Bone marrow aspirate smear
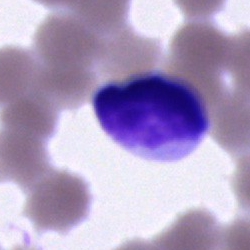 Lymphocyte.